May-Grünwald-Giemsa stain · bone marrow aspirate smear · 250×250 px
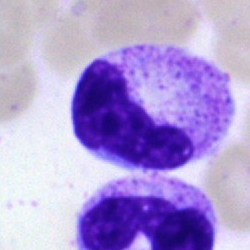

Specimen: bone marrow aspirate smear.
Classification: neutrophil (band).